Brightfield microscopy, 40× oil immersion · bone marrow smear · field centered on one cell
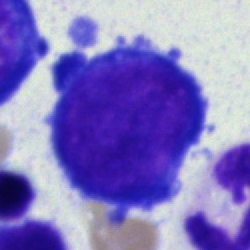Morphological class = proerythroblast.